Bone marrow aspirate smear. 40× oil immersion: 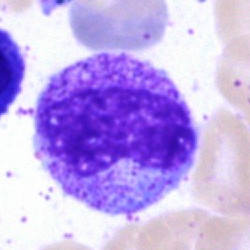

Metamyelocyte.